Pappenheim-stained · bone marrow aspirate smear — 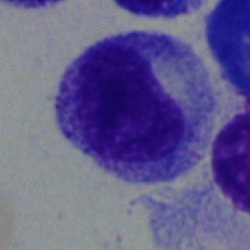

Classification: myelocyte.